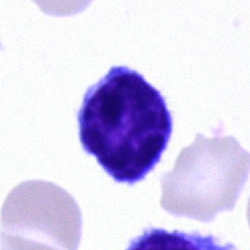
Impression — lymphocyte.